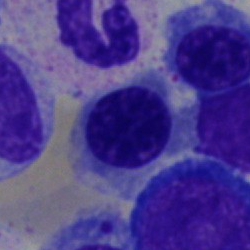
Specimen: bone marrow smear.
Cell type: nucleated red cell.
Lineage: erythroid.